Peripheral blood film; 100× oil immersion — 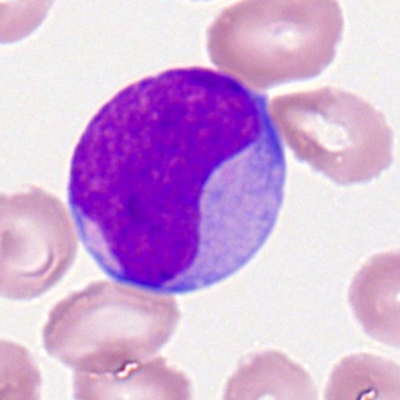

Classification: myeloblast.